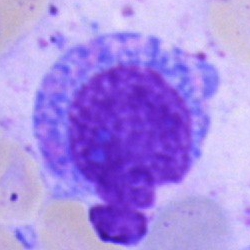The classification is promyelocyte.